Bone marrow aspirate smear:
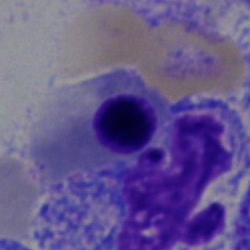 The cell shown is a normoblast.